Bone marrow smear; 250 by 250 pixels.
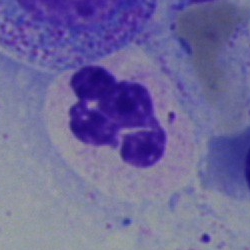Q: Which cell type is shown here?
A: It is a polymorphonuclear neutrophil.